Bone marrow smear. Field centered on one cell.
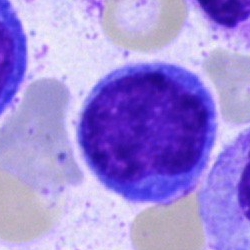
The cell shown is a lymphocyte.